Bone marrow aspirate smear: 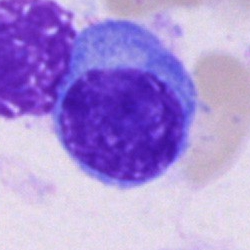

Classification = plasmacyte.